Bone marrow smear
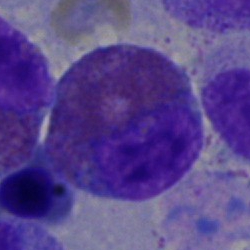

Specimen: bone marrow aspirate smear.
Cell: eosinophil.